Peripheral blood film. Romanowsky-stained.
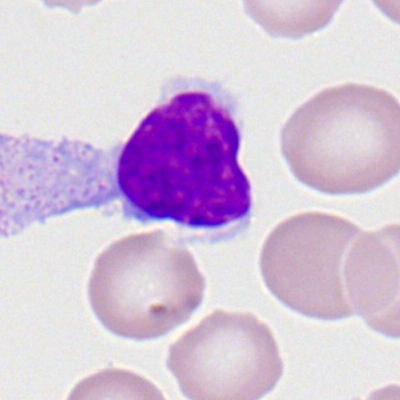

Cell: typical lymphocyte.